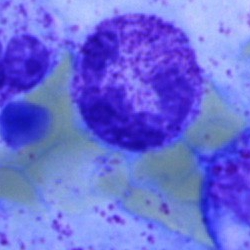Neutrophil (segmented).